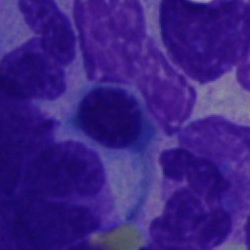 Morphology — normoblast.